Bone marrow smear; 250×250.
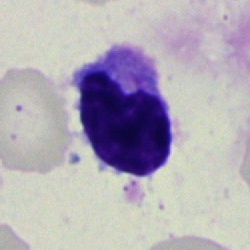Lymphocyte.